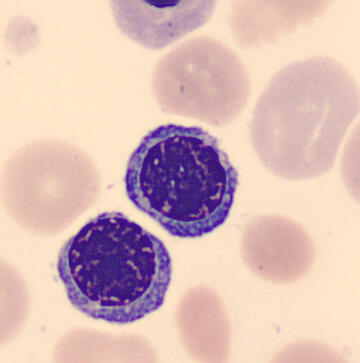

Q: What is this?
A: Erythroblast.